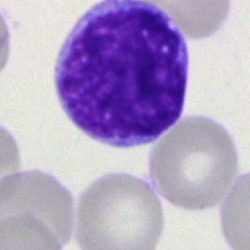 A blast on a bone marrow smear.